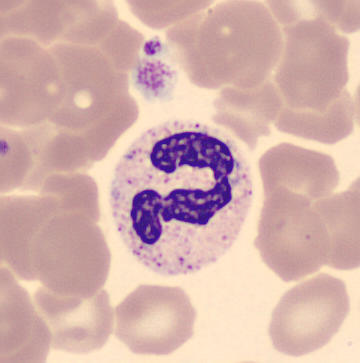Impression — polymorphonuclear neutrophil.